Romanowsky stain; peripheral blood smear:
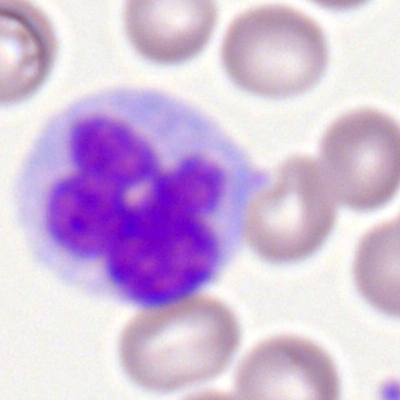 Morphology consistent with a monocyte.